Bone marrow aspirate smear — 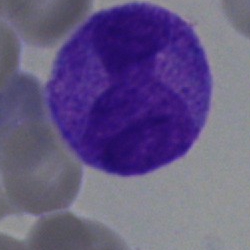
Cell = blast cell.